Bone marrow smear; brightfield microscopy, 40× oil immersion
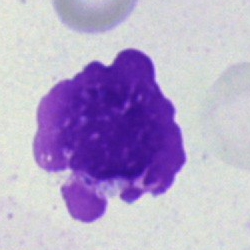 The classification is artifact.